250×250 px. Bone marrow aspirate smear.
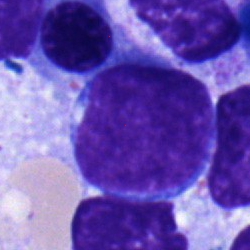
Morphology consistent with a lymphocyte.